Bone marrow aspirate smear: 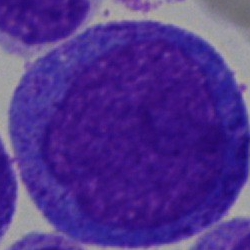Classification: progranulocyte.